MGG-stained. Bone marrow smear: 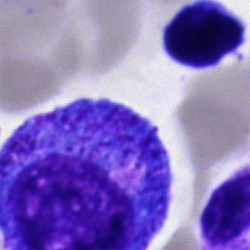
Classification: progranulocyte.